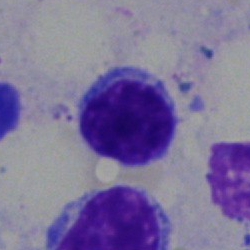 This is a lymphocyte.